Bone marrow aspirate smear — 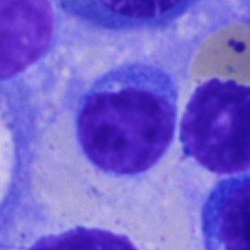 Morphology consistent with a lymphocyte.